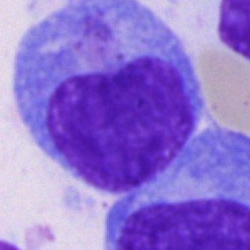

{"cell_type": "plasmacyte"}